Bone marrow smear
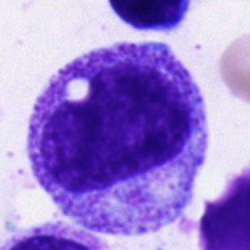
Q: What type of cell is this?
A: It is a promyelocyte.